Bone marrow aspirate smear; 250×250; May-Grünwald-Giemsa/Pappenheim stain
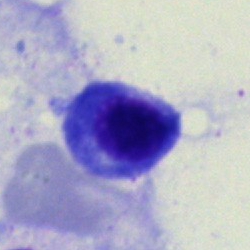This is a nucleated red blood cell.